40× oil immersion · bone marrow smear.
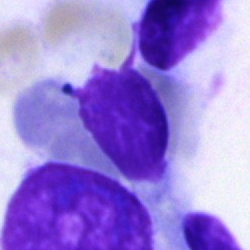
Q: What is shown here?
A: It is an artifact.